40× oil immersion; bone marrow smear — 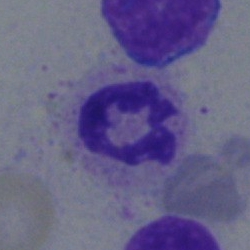

The cell shown is a neutrophil (segmented).